Bone marrow aspirate smear; brightfield, 40× oil-immersion objective; 250×250
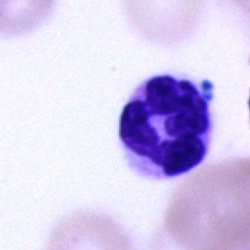
The cell shown is a polymorphonuclear neutrophil.